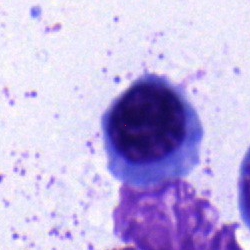 Specimen: bone marrow smear.
Cell: nucleated red cell.
Lineage: erythroid.